Bone marrow smear:
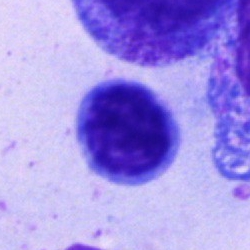
Specimen: bone marrow smear.
Classification: lymphocyte.
Lineage: lymphoid.